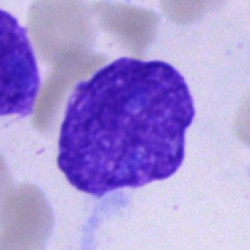Morphology — artefact.